Bone marrow aspirate smear.
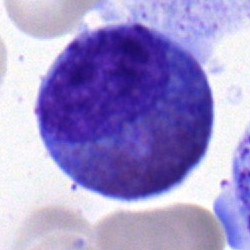Eosinophilic granulocyte.